Bone marrow aspirate smear; 40× oil immersion.
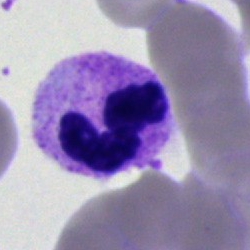

This is a segmented neutrophil.